Bone marrow smear.
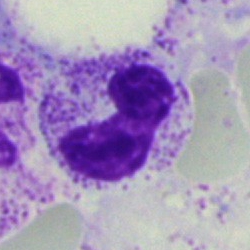 Q: What type of cell is this?
A: It is a band neutrophil.